Bone marrow aspirate smear; cell of interest centered in the field
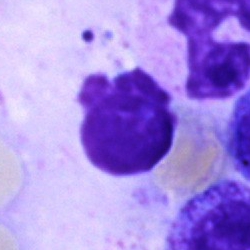 Classification = artifact.